Bone marrow smear. Single-cell crop
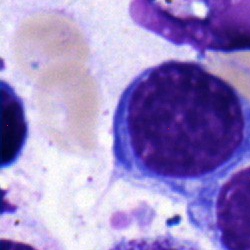
Q: What type of cell is this?
A: A lymphocyte.